Bone marrow smear — 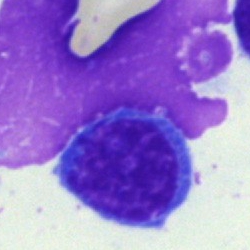 Showing a nucleated red cell.